Image size 250×250; bone marrow smear; May-Grünwald-Giemsa stain — 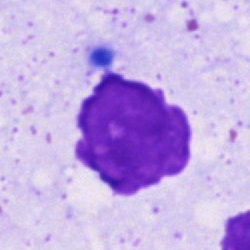Morphology — artefact.